Bone marrow aspirate smear:
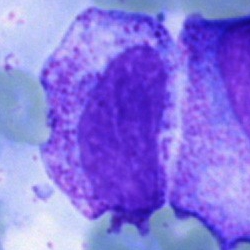 Specimen: bone marrow smear.
Cell: myelocyte.